Bone marrow smear; cropped around one cell:
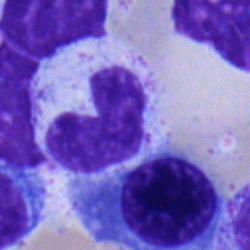Morphological class = band neutrophil.